Bone marrow smear. Single-cell crop.
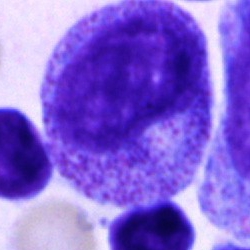Specimen: bone marrow aspirate smear.
Classification: promyelocyte.
Lineage: myeloid.